Bone marrow smear; cropped around one cell; 250×250:
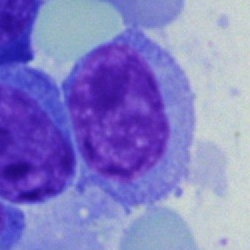

Classification — lymphocyte.